Bone marrow smear.
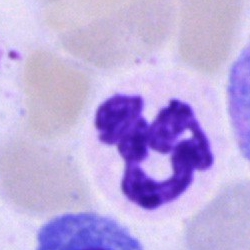
Morphology consistent with a polymorphonuclear neutrophil.